360×363. Peripheral blood film:
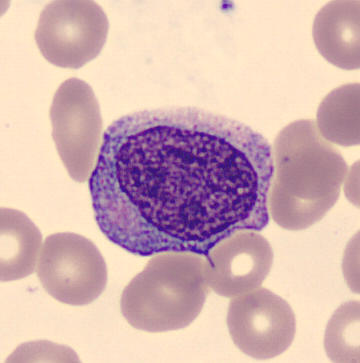 Classification = progranulocyte.